Peripheral blood film; 400 by 400 pixels; cropped around one cell.
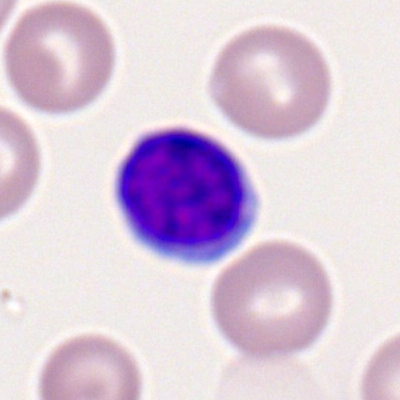Morphology consistent with a lymphocyte.